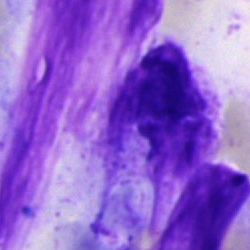
The cell shown is an artefact.